May-Grünwald-Giemsa/Pappenheim stain. Bone marrow aspirate smear. Cropped around one cell — 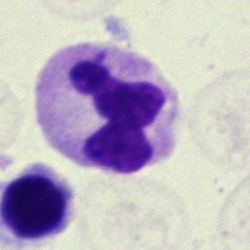A segmented neutrophil.